Bone marrow smear. 40× oil immersion.
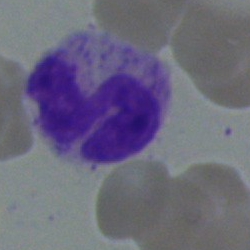 The cell shown is a neutrophil (band).